Cropped around one cell. Bone marrow smear — 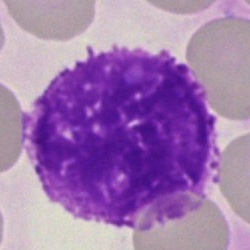
Morphology → artifact.